Bone marrow aspirate smear — 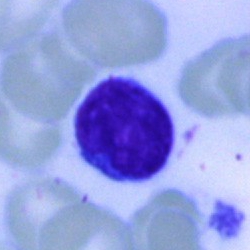

Classification — lymphocyte.